Field centered on one cell; bone marrow aspirate smear; 250×250 px
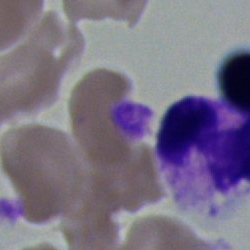 {"cell_type": "polymorphonuclear neutrophil", "lineage": "myeloid"}